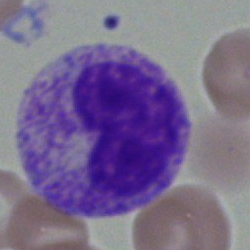Q: Identify the cell.
A: This is a metamyelocyte.